Cell of interest centered in the field; bone marrow smear — 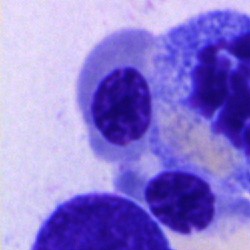

The cell type is nucleated red blood cell.